40× objective, oil immersion · bone marrow aspirate smear.
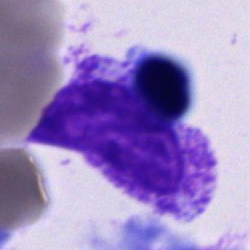
Morphology consistent with an unidentifiable cell.